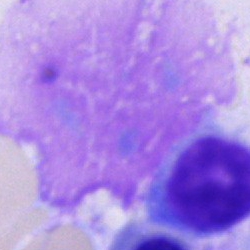

This is an artifact.